Bone marrow smear
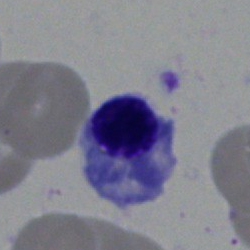 Morphology consistent with a nucleated red cell.